Bone marrow aspirate smear — 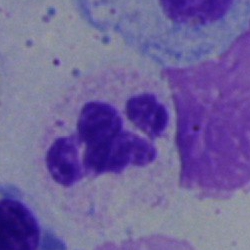

The cell type is polymorphonuclear neutrophil.